Brightfield, 40× oil-immersion objective; bone marrow smear:
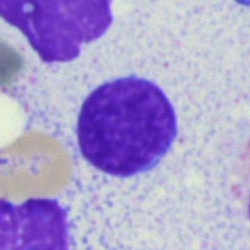
A lymphocyte.